Peripheral blood film.
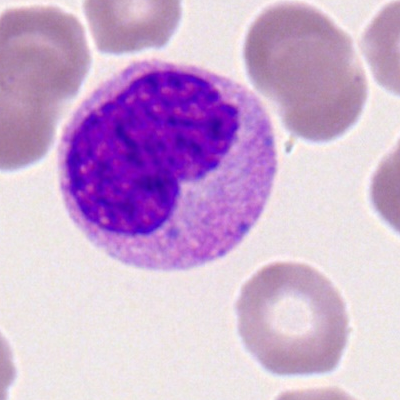
A metamyelocyte.